Bone marrow aspirate smear: 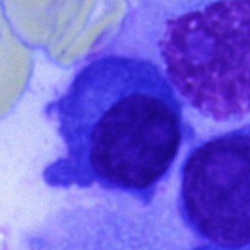This is a plasmacyte.